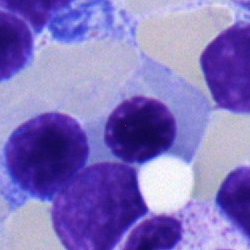Q: What cell is this?
A: A nucleated red cell.